May-Grünwald-Giemsa stain. 40× objective, oil immersion. Bone marrow aspirate smear.
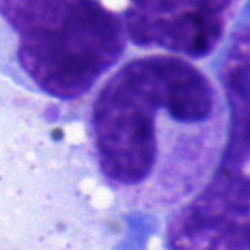

This is a band-form neutrophil.